Cropped around one cell · 40× objective, oil immersion · bone marrow smear — 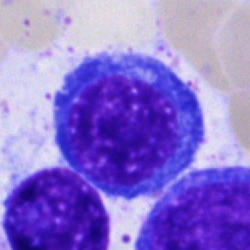
This is a normoblast.